Bone marrow aspirate smear.
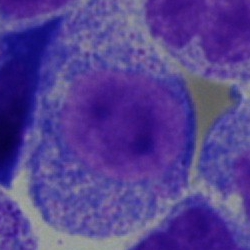 Specimen: bone marrow smear.
Morphological class: progranulocyte.